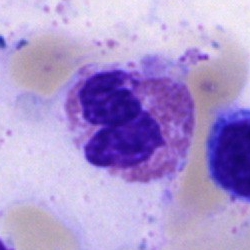 Cell at the center identified as an eosinophil.